Image size 250×250 · May-Grünwald-Giemsa/Pappenheim stain · bone marrow aspirate smear: 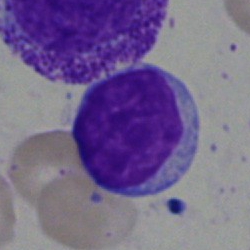

Morphology consistent with a lymphocyte.